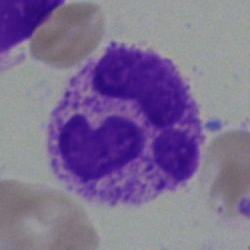

Q: What type of cell is this?
A: This is a polymorphonuclear neutrophil.